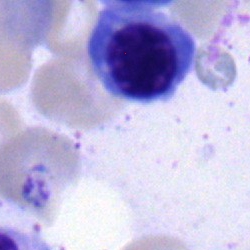
Bone marrow aspirate smear, cell at the center — normoblast.